Field centered on one cell. Bone marrow smear. 40× objective, oil immersion: 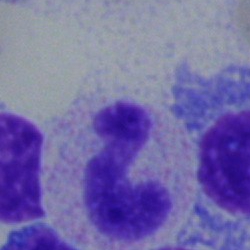 Specimen: bone marrow aspirate smear.
Classification: stab cell.